Pappenheim-stained; 250 by 250 pixels; bone marrow aspirate smear — 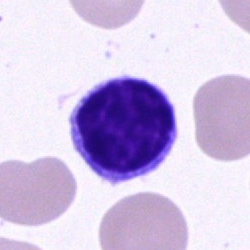The cell is lymphocyte.